Bone marrow aspirate smear:
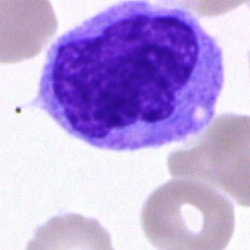 Impression — monocyte.